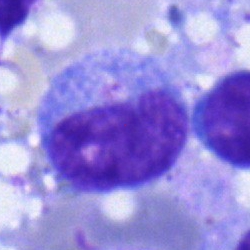

Bone marrow aspirate smear, cell at the center — metamyelocyte.